Bone marrow smear.
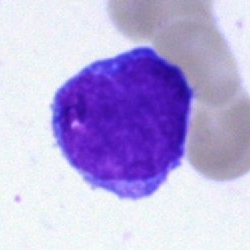

Blast cell.